Bone marrow aspirate smear: 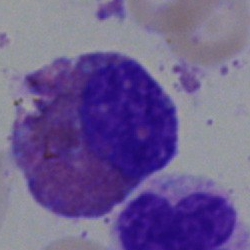Morphological class = eosinophilic granulocyte.